Bone marrow aspirate smear. Cell of interest centered in the field
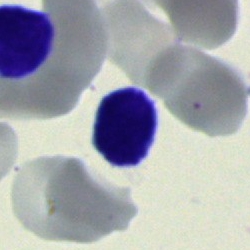
The cell shown is a lymphocyte.